Bone marrow smear: 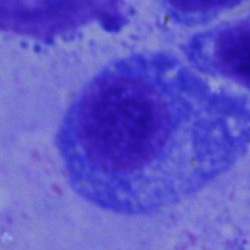
A plasmacyte.